Cell of interest centered in the field · bone marrow smear.
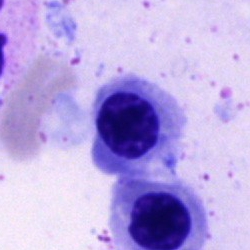 Cell type — nucleated red cell.